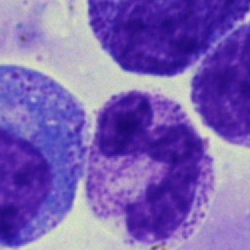
Morphology consistent with a segmented neutrophil.